Bone marrow aspirate smear
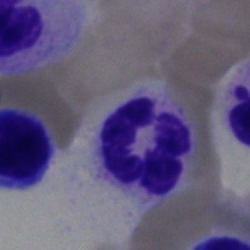
Morphology — neutrophil (segmented).